Bone marrow aspirate smear; brightfield microscopy, 40× oil immersion: 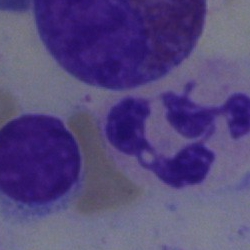

This is a neutrophil (segmented).